Bone marrow smear; 250×250 px — 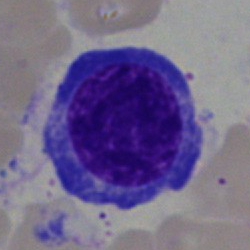 Impression — nucleated red cell.